Bone marrow smear: 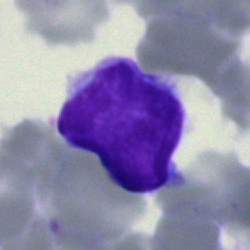

Morphology — lymphocyte.